Single-cell crop · peripheral blood smear.
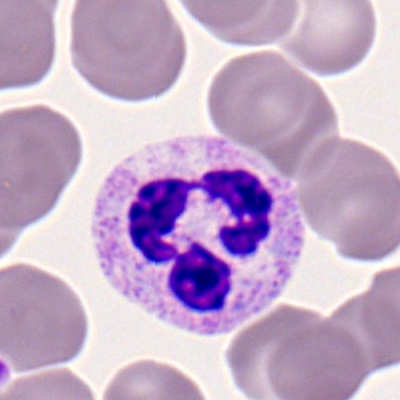 Impression → segmented neutrophil.